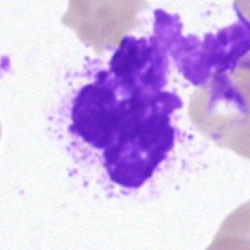
Single-cell crop from a bone marrow smear: artefact.